Bone marrow smear; 250×250 px:
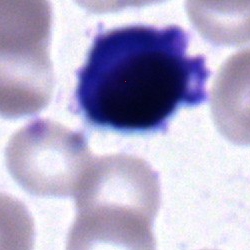Cell type — nucleated red blood cell.